Bone marrow smear — 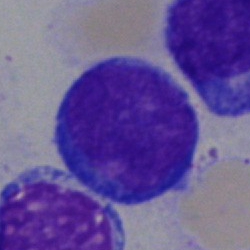
Cell type: promyelocyte.